Bone marrow aspirate smear — 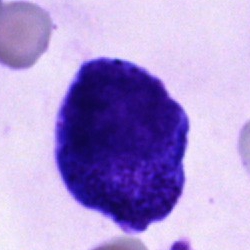 Morphology — progranulocyte.